Bone marrow aspirate smear. MGG-stained. Single-cell crop
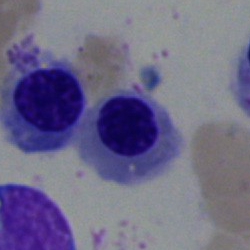

Specimen: bone marrow smear.
Cell: normoblast.
Lineage: erythroid.